Cell of interest centered in the field; 40× objective, oil immersion; bone marrow smear.
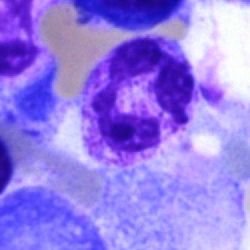

Impression — polymorphonuclear neutrophil.